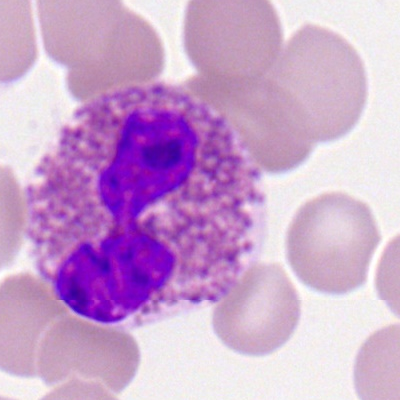 Classification — eosinophilic granulocyte.